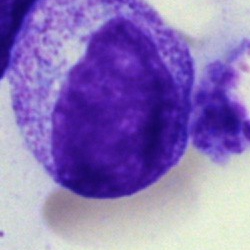
A myelocyte.